Bone marrow aspirate smear: 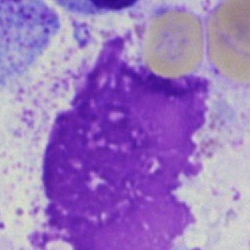
Q: What is shown here?
A: Artifact.